Bone marrow smear: 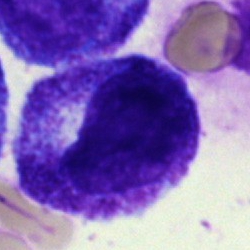
Q: What cell is this?
A: It is a myelocyte.